Single-cell crop. Bone marrow smear
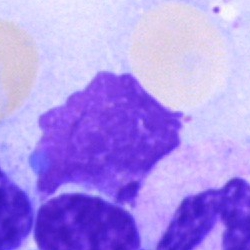
Morphological class: artefact.